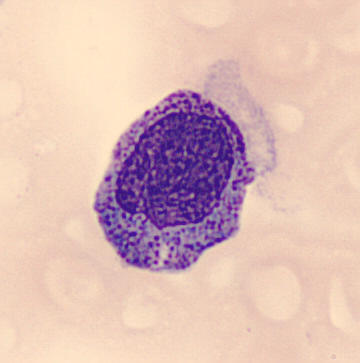 Classification = promyelocyte.
Preparation: May-Grünwald-Giemsa-stained; peripheral blood film.